Field centered on one cell. Romanowsky-stained. Peripheral blood smear
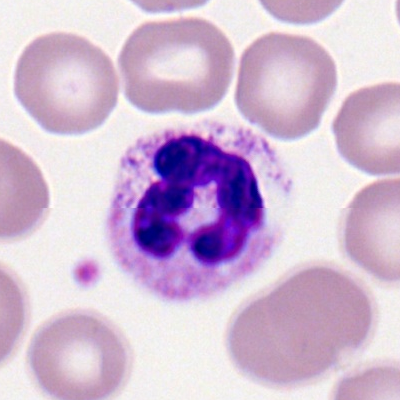
Cell type — segmented neutrophil.